Bone marrow aspirate smear — 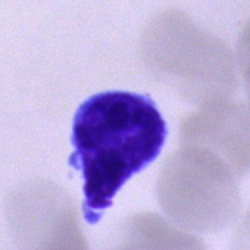Q: Which cell type is shown here?
A: Lymphocyte.